Bone marrow aspirate smear: 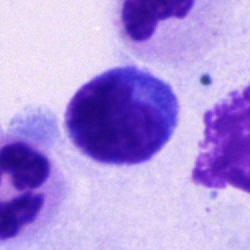Cell type — lymphocyte.